Bone marrow smear
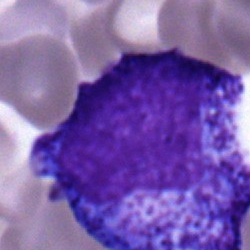

A promyelocyte.